Bone marrow aspirate smear. Field centered on one cell: 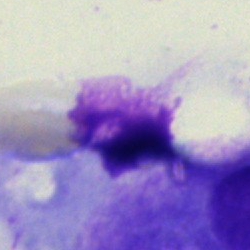 This is an artifact.